Bone marrow aspirate smear — 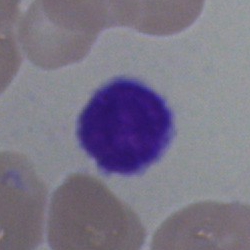The cell shown is a lymphocyte.